250×250 px · bone marrow smear.
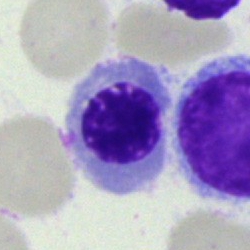

Cell type — nucleated red blood cell.